Bone marrow smear; image size 250×250: 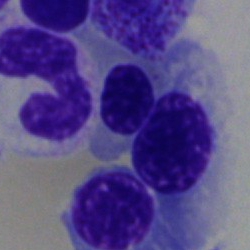The morphological class is erythroblast.